Bone marrow aspirate smear · May-Grünwald-Giemsa/Pappenheim stain · image size 250×250 — 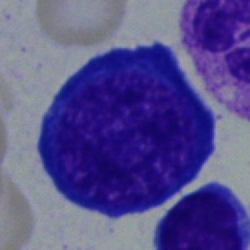Showing an erythroblast.